Bone marrow aspirate smear · May-Grünwald-Giemsa/Pappenheim stain:
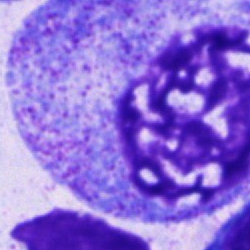 Cell — promyelocyte.